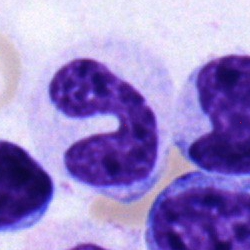 Showing a band neutrophil.